Bone marrow smear.
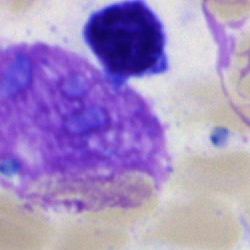Morphology — artifact.